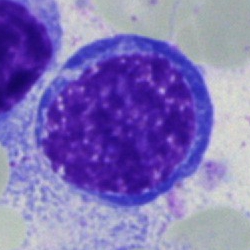 {"cell_type": "pronormoblast", "lineage": "erythroid"}